Bone marrow aspirate smear:
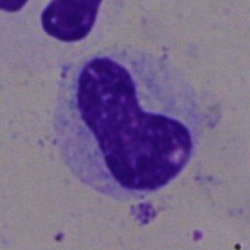

Band-form neutrophil.